Single-cell crop · bone marrow aspirate smear: 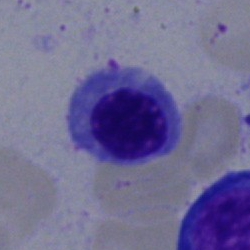

{"cell_type": "erythroblast", "lineage": "erythroid"}